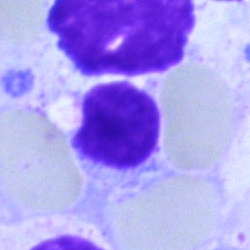 {"cell_type": "artifact"}